Bone marrow smear
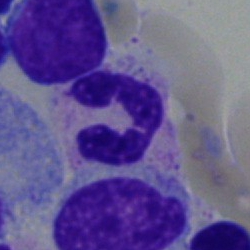 Specimen: bone marrow smear.
Cell type: polymorphonuclear neutrophil.
Lineage: myeloid.